250 by 250 pixels. Bone marrow smear
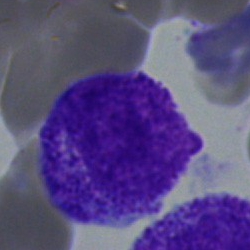 Specimen: bone marrow smear.
Cell: myelocyte.
Lineage: myeloid.